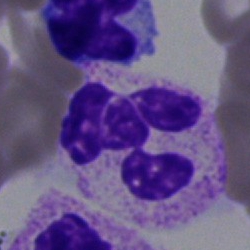 Specimen: bone marrow aspirate smear.
Cell type: segmented neutrophil.
Lineage: myeloid.